Cell of interest centered in the field. Bone marrow aspirate smear:
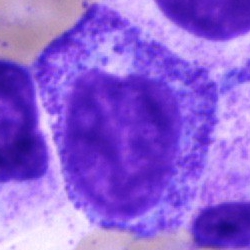Specimen: bone marrow smear.
Morphological class: progranulocyte.